250×250. Bone marrow aspirate smear
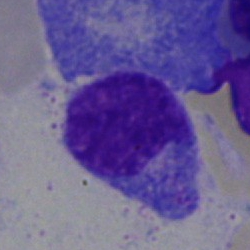
{"cell_type": "lymphocyte"}